Bone marrow smear:
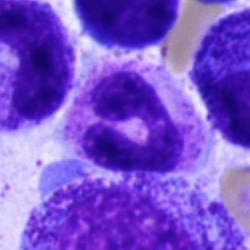Specimen: bone marrow aspirate smear.
Cell type: polymorphonuclear neutrophil.
Lineage: myeloid.